Field centered on one cell · bone marrow aspirate smear:
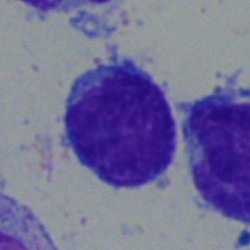This is a lymphocyte.